Bone marrow aspirate smear.
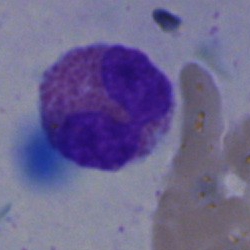 Q: Which cell type is shown here?
A: It is an eosinophil.